Field centered on one cell. Bone marrow smear.
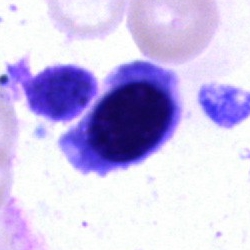

Morphology → erythroblast.